Bone marrow smear
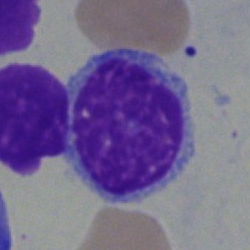The cell shown is a blast.